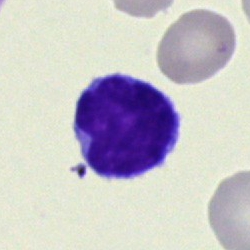 {"cell_type": "lymphocyte", "lineage": "lymphoid"}